250 by 250 pixels. May-Grünwald-Giemsa/Pappenheim stain. Bone marrow smear
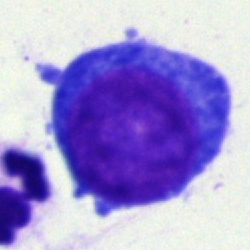 A progranulocyte.